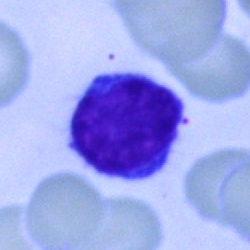

This is a lymphocyte.